Bone marrow aspirate smear; cell of interest centered in the field; brightfield, 40× oil-immersion objective: 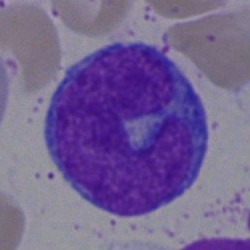
The cell type is monocyte.